Bone marrow aspirate smear · cropped around one cell · May-Grünwald-Giemsa/Pappenheim stain: 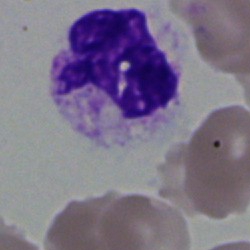Q: What is the morphological classification of this cell?
A: This is a polymorphonuclear neutrophil.